Bone marrow smear — 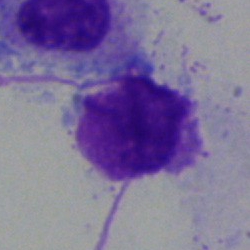

Cell — artefact.